May-Grünwald-Giemsa/Pappenheim stain; bone marrow aspirate smear: 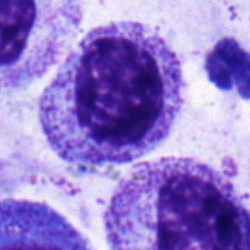

Morphology consistent with a myelocyte.